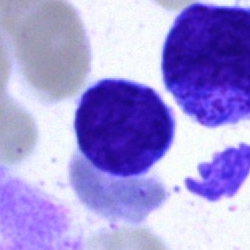Cell — lymphocyte.